Cell of interest centered in the field; May-Grünwald-Giemsa/Pappenheim stain; bone marrow smear: 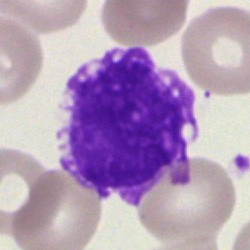Specimen: bone marrow smear.
Cell type: artefact.